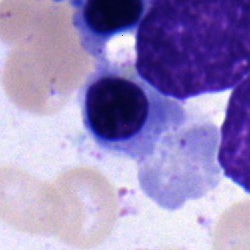Morphology consistent with a nucleated red cell.